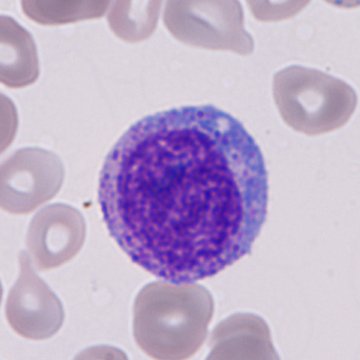 Peripheral blood smear showing an immature granulocyte (promyelocyte, myelocyte or metamyelocyte).